Bone marrow aspirate smear · 250×250 · May-Grünwald-Giemsa/Pappenheim stain:
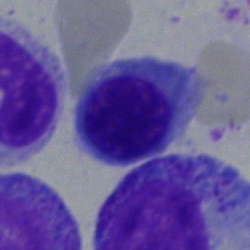 {"cell_type": "nucleated red blood cell", "lineage": "erythroid"}